Cell of interest centered in the field. Image size 250×250. Bone marrow smear.
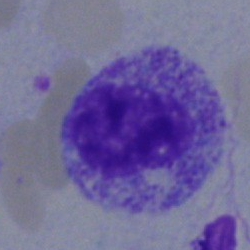A myelocyte.